Bone marrow smear · 40× objective, oil immersion.
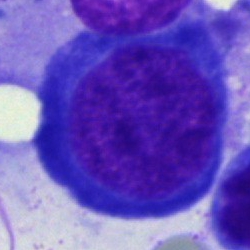 The morphological class is pronormoblast.